Peripheral blood smear:
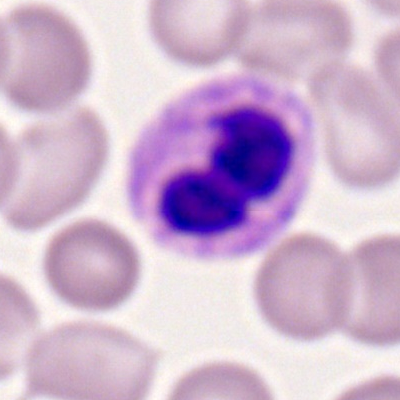

Showing a neutrophil (segmented).